Bone marrow smear · May-Grünwald-Giemsa/Pappenheim stain:
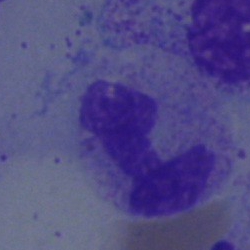The classification is stab cell.